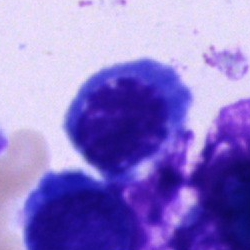
Cell = nucleated red cell.